Peripheral blood smear — 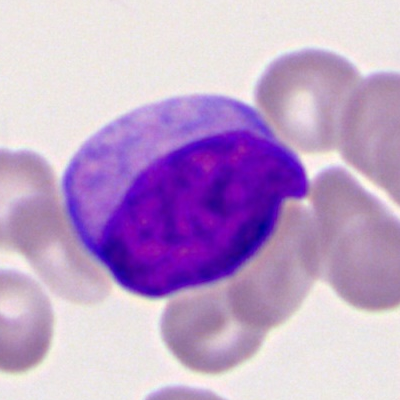
Q: What type of cell is this?
A: It is a myeloid blast.